Bone marrow aspirate smear; 40× objective, oil immersion: 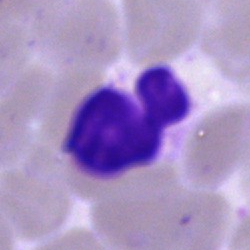 The classification is artifact.